Cropped around one cell. Peripheral blood smear.
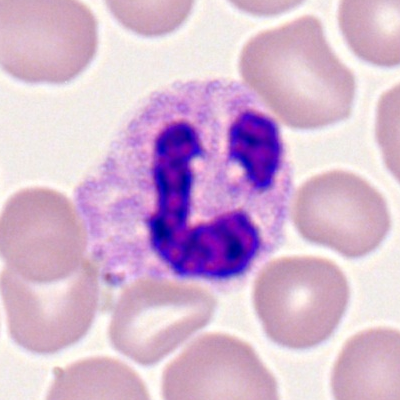
Cell: polymorphonuclear neutrophil.